Bone marrow smear · MGG-stained: 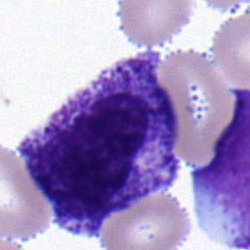Specimen: bone marrow aspirate smear.
Cell type: promyelocyte.
Lineage: myeloid.